Bone marrow aspirate smear — 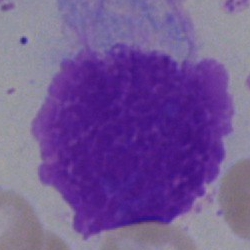Cell: artifact.